Bone marrow smear:
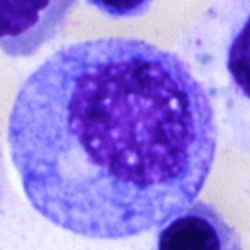The cell is promyelocyte.